Romanowsky stain. Peripheral blood film: 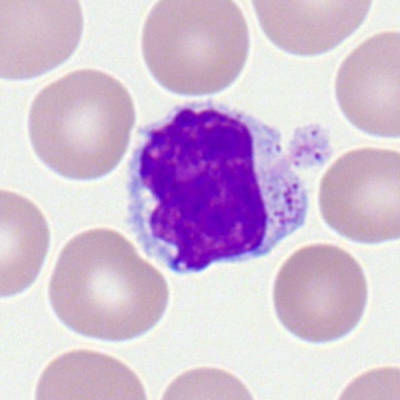

Cell type: lymphocyte.